Bone marrow smear — 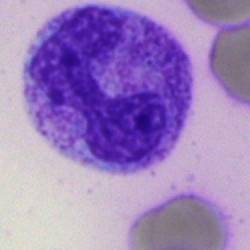
Specimen: bone marrow smear.
Cell type: neutrophil (band).
Lineage: myeloid.